Bone marrow smear — 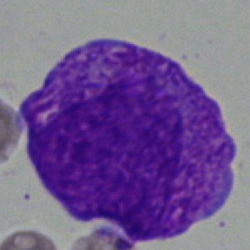

Showing a faggot cell.